Bone marrow smear: 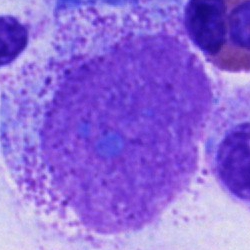

Morphology — artefact.